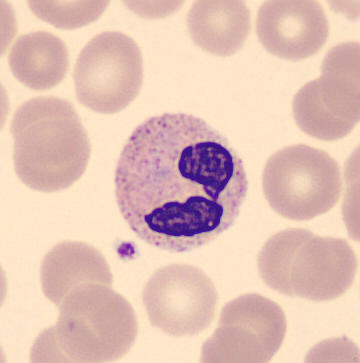
Peripheral blood film.
Morphology — polymorphonuclear neutrophil.